Bone marrow smear:
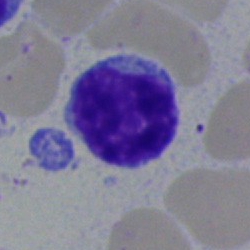Q: What is the morphological classification of this cell?
A: A lymphocyte.